40× objective, oil immersion. Bone marrow smear: 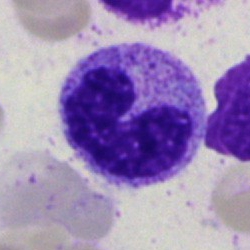 Showing a band-form neutrophil.